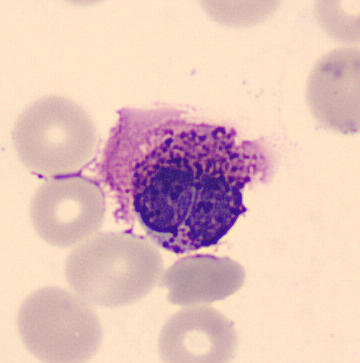 Showing a basophil.
Preparation: Peripheral blood smear; 360×363.